Bone marrow smear
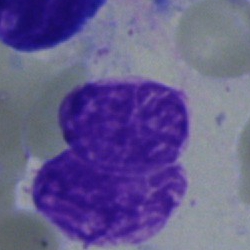 Cell at the center identified as an artifact.